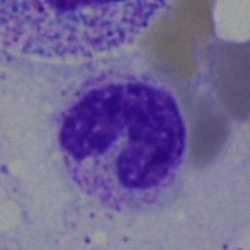 Q: What is the morphological classification of this cell?
A: This is a band-form neutrophil.